Bone marrow aspirate smear: 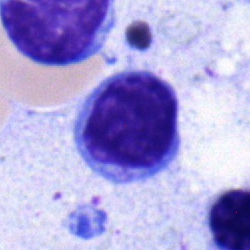The cell shown is a lymphocyte.